250 by 250 pixels; bone marrow smear; MGG-stained:
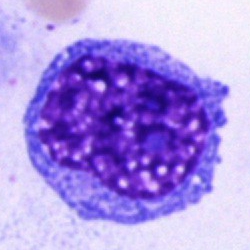A blast cell.